Bone marrow aspirate smear
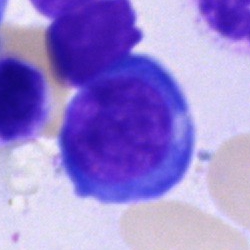 Morphology — nucleated red cell.